Bone marrow smear — 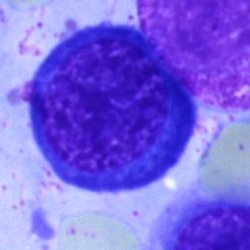 Q: What is the morphological classification of this cell?
A: This is an erythroblast.